Cell of interest centered in the field · brightfield microscopy, 40× oil immersion · bone marrow aspirate smear — 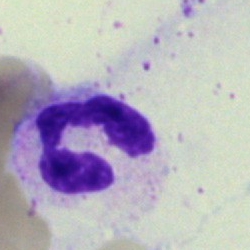
The cell is neutrophil (segmented).